Bone marrow aspirate smear:
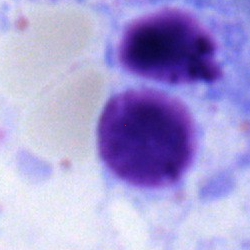 Q: Which cell type is shown here?
A: This is a lymphocyte.